MGG-stained. Brightfield microscopy, 40× oil immersion. Bone marrow smear:
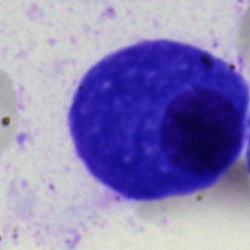

Q: What type of cell is this?
A: A plasma cell.